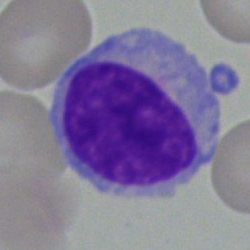
Q: What cell is this?
A: Lymphocyte.